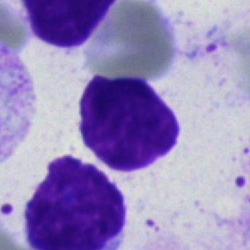 Specimen: bone marrow aspirate smear.
Morphological class: artifact.